Bone marrow aspirate smear · field centered on one cell: 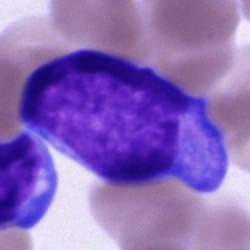 This is a blast cell.